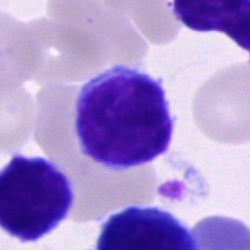
Q: What type of cell is this?
A: This is a lymphocyte.